Bone marrow aspirate smear.
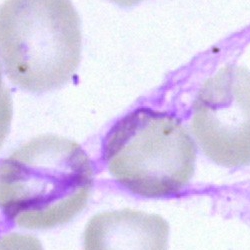

Q: What is shown here?
A: It is an artifact.